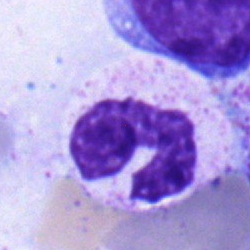
Bone marrow smear showing a neutrophil (band).